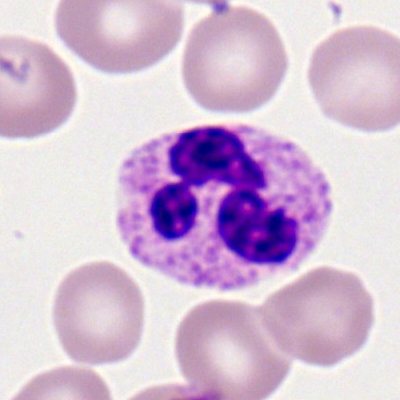

Q: What is the morphological classification of this cell?
A: This is a polymorphonuclear neutrophil.